Bone marrow aspirate smear: 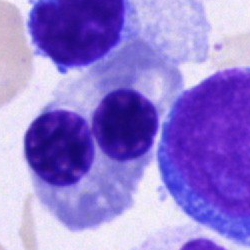 Classification = nucleated red blood cell.